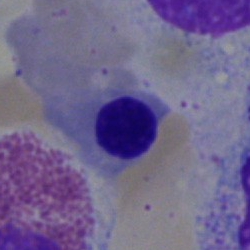

Showing a nucleated red cell.